Brightfield microscopy, 40× oil immersion · Pappenheim-stained · bone marrow aspirate smear — 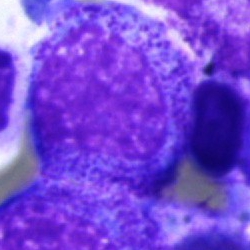Q: Which cell type is shown here?
A: Progranulocyte.